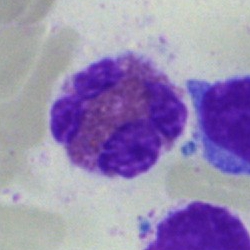

Cell = eosinophilic granulocyte.